Bone marrow aspirate smear:
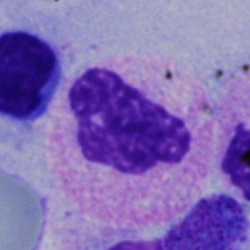Specimen: bone marrow aspirate smear.
Cell: segmented neutrophil.
Lineage: myeloid.